Bone marrow smear: 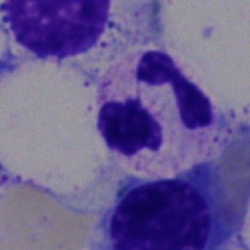 Cell type — neutrophil (segmented).